Peripheral blood smear
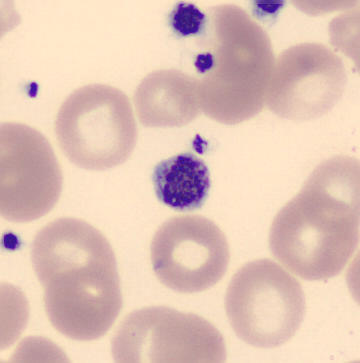 Q: What is shown here?
A: Platelet (thrombocyte).